Bone marrow smear: 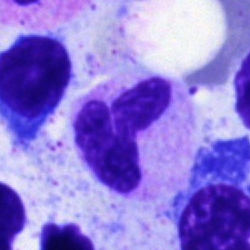

This is a polymorphonuclear neutrophil.